Bone marrow smear: 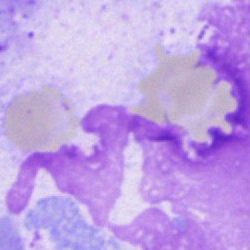
Cell type — artefact.